Bone marrow aspirate smear — 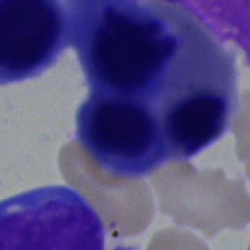Nucleated red cell.